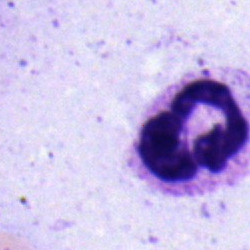Cell type: polymorphonuclear neutrophil.